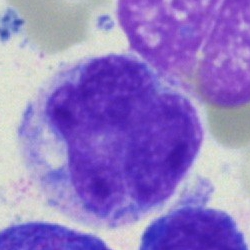 Cell — monocyte.